Bone marrow smear; 40× oil immersion — 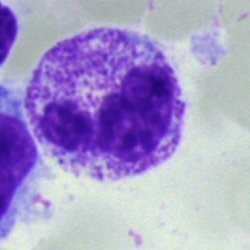

Cell = neutrophil (segmented).